Bone marrow aspirate smear
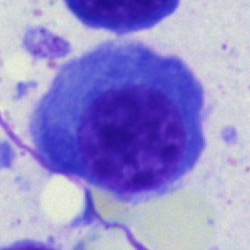
Cell = plasmacyte.